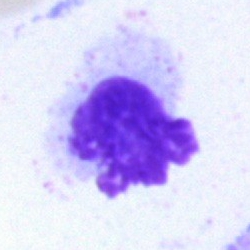 Specimen: bone marrow smear.
Classification: artefact.